Peripheral blood film — 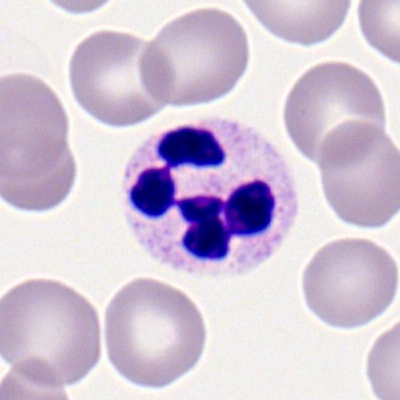
Q: What is the morphological classification of this cell?
A: A polymorphonuclear neutrophil.